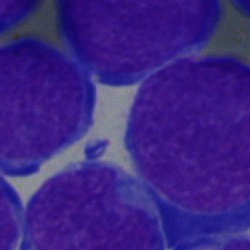This is a blast.